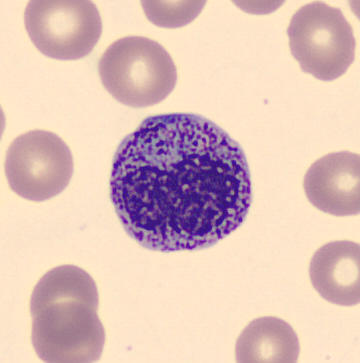

The cell shown is a metamyelocyte.